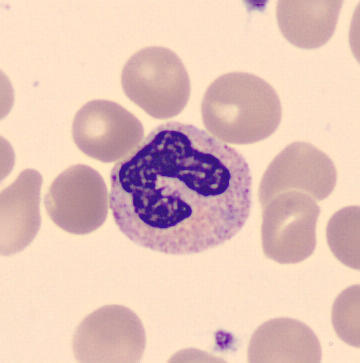
Image: Peripheral blood smear. Field centered on one cell.
Cell at the center identified as a band-form neutrophil.